Peripheral blood film: 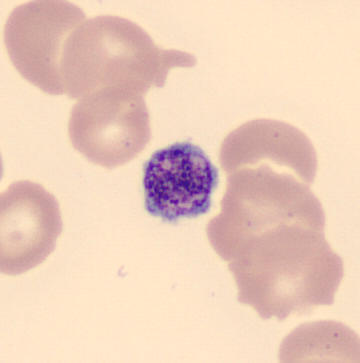
This is a platelet.